Bone marrow aspirate smear · Pappenheim-stained.
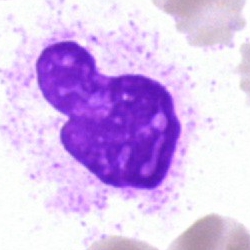
Cell at the center identified as an artefact.